Field centered on one cell. Bone marrow smear. Pappenheim-stained — 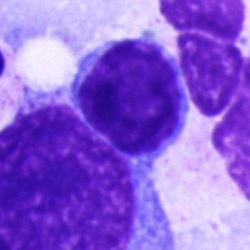This is a lymphocyte.